Bone marrow aspirate smear
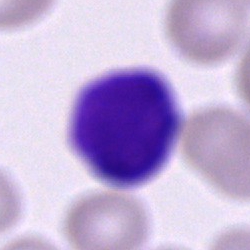

{"cell_type": "unidentifiable cell"}